Bone marrow aspirate smear: 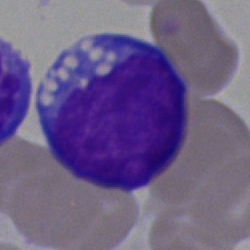

Specimen: bone marrow smear.
Classification: blast cell.